Bone marrow smear · single-cell crop
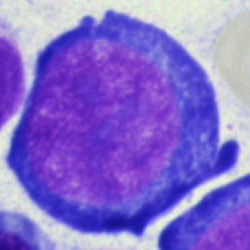
Pronormoblast.